Bone marrow smear: 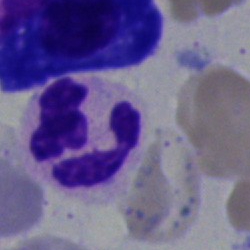 Cell type — polymorphonuclear neutrophil.